Bone marrow smear
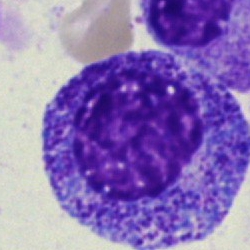 Cell = myelocyte.